Bone marrow aspirate smear: 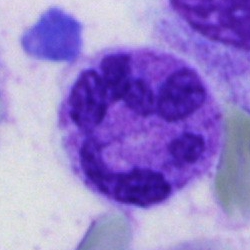Morphological class: neutrophil (segmented).